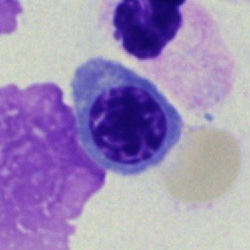

Impression → normoblast.